Bone marrow aspirate smear
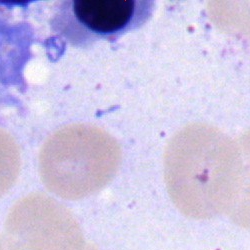
Showing an erythroblast.